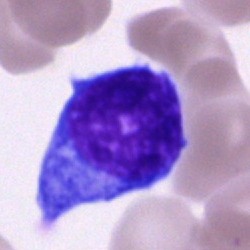Bone marrow aspirate smear, cell at the center — blast cell.